Bone marrow aspirate smear · 40× oil immersion · May-Grünwald-Giemsa/Pappenheim stain.
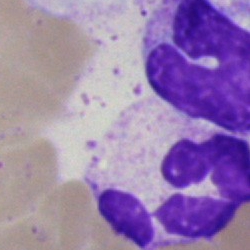A segmented neutrophil.